Bone marrow aspirate smear · single-cell crop.
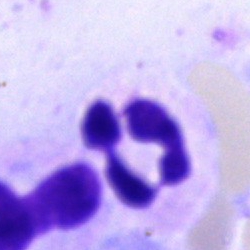Morphological class — polymorphonuclear neutrophil.